Bone marrow aspirate smear; 250×250 px; MGG-stained
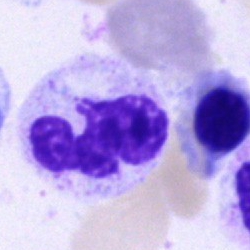
The classification is segmented neutrophil.